Bone marrow aspirate smear: 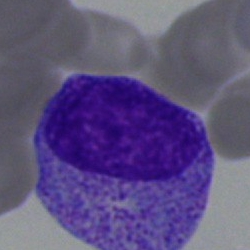Morphology → promyelocyte.